Bone marrow smear · brightfield, 40× oil-immersion objective
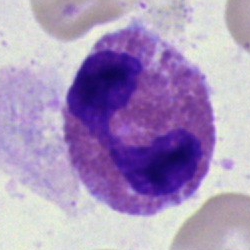
The cell shown is an eosinophil.